Bone marrow aspirate smear — 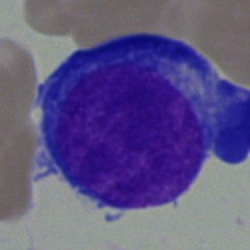Proerythroblast.